Bone marrow aspirate smear — 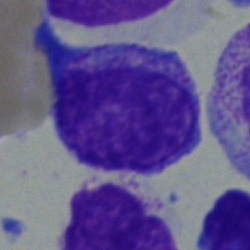
{"cell_type": "progranulocyte", "lineage": "myeloid"}